250×250 px; bone marrow smear: 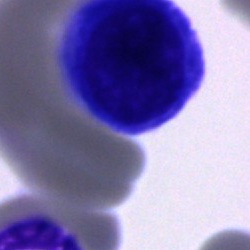 The cell type is unidentifiable cell.